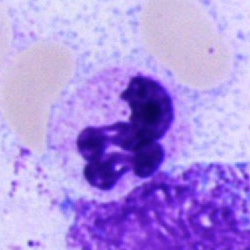

Q: What cell is this?
A: Neutrophil (segmented).